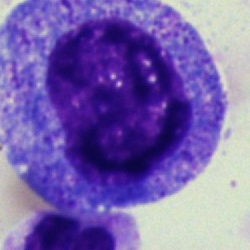
Specimen: bone marrow smear.
Morphological class: promyelocyte.
Lineage: myeloid.